Peripheral blood film:
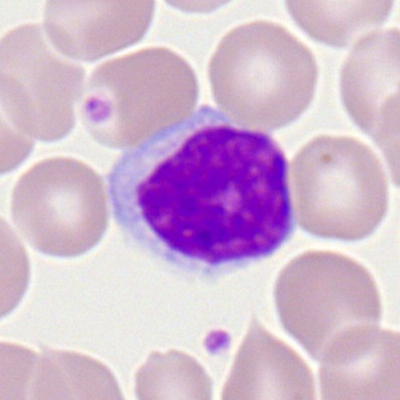

Showing a lymphocyte.